Bone marrow aspirate smear. Image size 250×250. MGG-stained — 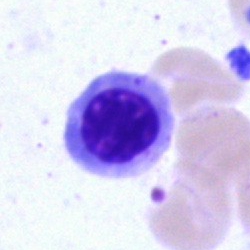 Q: What cell is this?
A: Nucleated red blood cell.